Bone marrow aspirate smear.
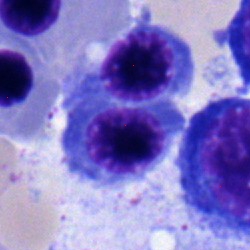 Specimen: bone marrow smear.
Morphological class: normoblast.